Bone marrow aspirate smear; 250×250
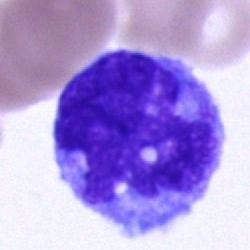
Cell at the center identified as a monocyte.